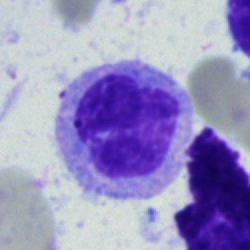 Specimen: bone marrow smear.
Cell type: monocyte.
Lineage: myeloid.